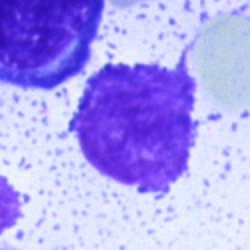Morphology consistent with an artefact.